Cell of interest centered in the field; bone marrow smear; MGG-stained
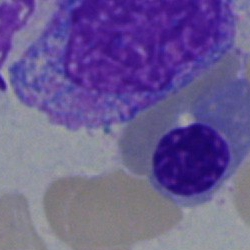

Showing a nucleated red blood cell.